Peripheral blood smear
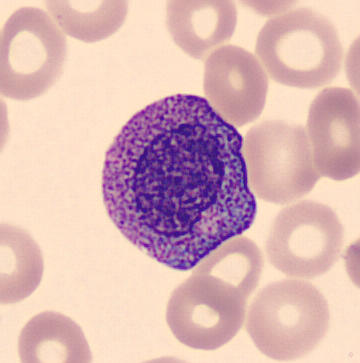 The cell type is progranulocyte.